Brightfield microscopy, 40× oil immersion; bone marrow aspirate smear — 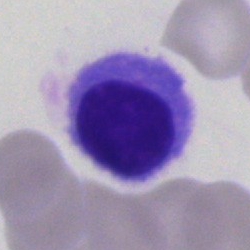
Q: Identify the cell.
A: Erythroblast.